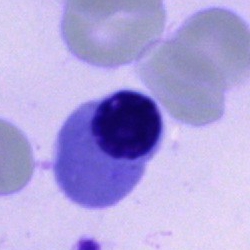 Erythroblast.